Bone marrow smear:
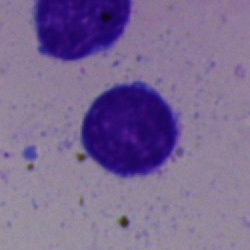Q: What is shown here?
A: Lymphocyte.